Peripheral blood film: 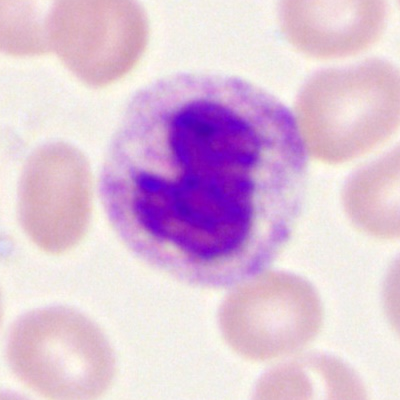
Morphology — neutrophil (segmented).